100× oil immersion, 14.14 px/µm; peripheral blood smear; 400×400 px: 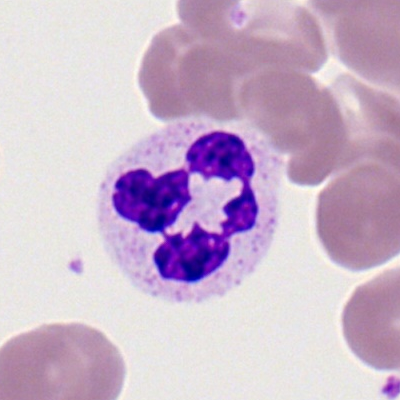Q: What is shown here?
A: This is a segmented neutrophil.